Bone marrow smear — 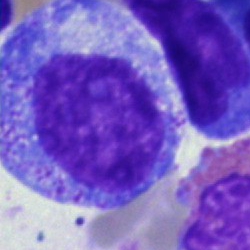Specimen: bone marrow smear.
Cell type: promyelocyte.